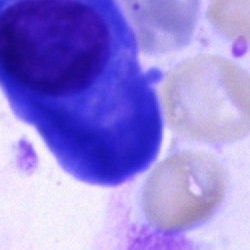Classification — plasma cell.